May-Grünwald-Giemsa/Pappenheim stain. 40× objective, oil immersion. Bone marrow smear.
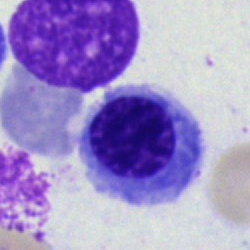
Showing a normoblast.